Bone marrow smear
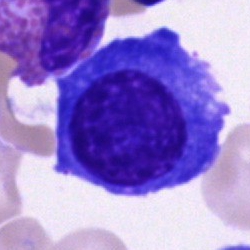
Specimen: bone marrow aspirate smear.
Cell: plasma cell.